Bone marrow smear
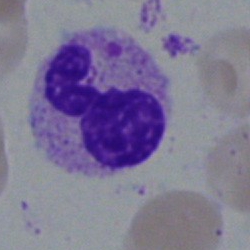

Classification — polymorphonuclear neutrophil.